Peripheral blood film:
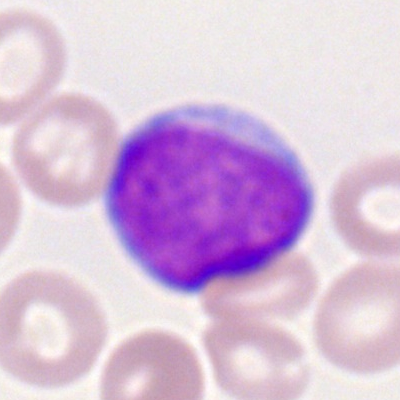

A myeloblast.